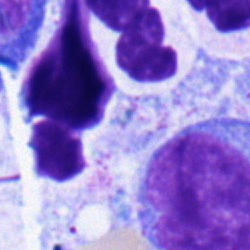 Q: What cell is this?
A: Segmented neutrophil.